Field centered on one cell; Pappenheim-stained; bone marrow smear — 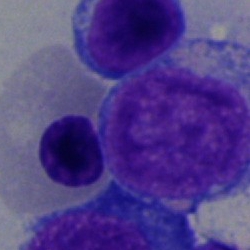 Cell type — blast cell.